Bone marrow aspirate smear.
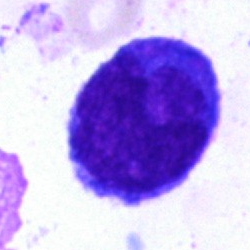
{"cell_type": "blast cell"}